Bone marrow aspirate smear
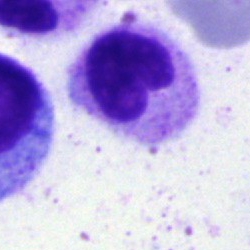 Specimen: bone marrow aspirate smear.
Morphological class: neutrophil (band).
Lineage: myeloid.